Cropped around one cell; bone marrow smear: 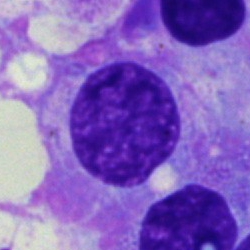 Q: What is shown here?
A: A plasma cell.